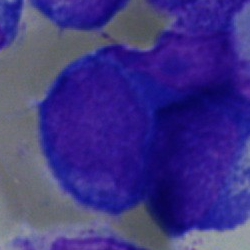Q: What type of cell is this?
A: Blast.